Cropped around one cell; bone marrow smear
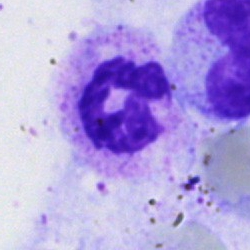 Morphology — neutrophil (segmented).